MGG-stained; bone marrow aspirate smear — 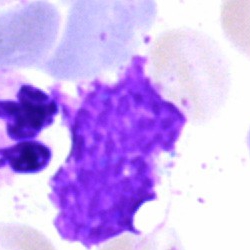Morphology consistent with an artifact.